Bone marrow aspirate smear
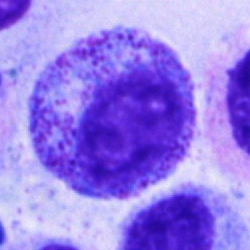
Showing a proerythroblast.